Cell of interest centered in the field. Bone marrow smear
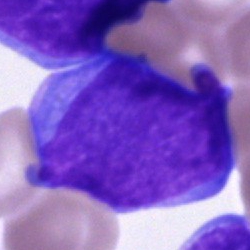
Morphology consistent with a blast.